Bone marrow aspirate smear — 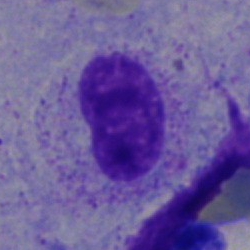
This is a band neutrophil.